Peripheral blood smear · cropped around one cell.
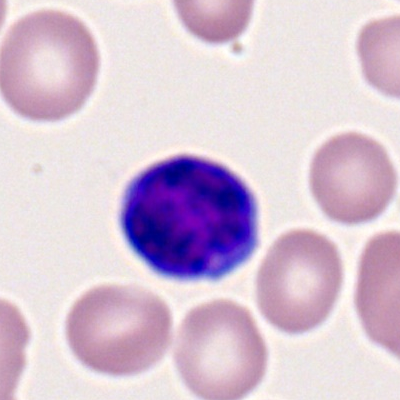

Classification = lymphocyte.